40× oil immersion. Cell of interest centered in the field. Bone marrow aspirate smear — 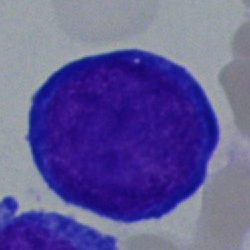Q: What cell is this?
A: Proerythroblast.